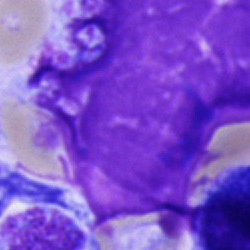 Cell at the center identified as an artefact.